Pappenheim-stained. Bone marrow smear:
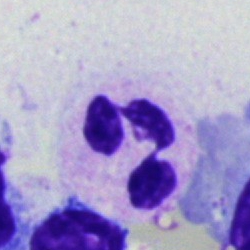Q: Which cell type is shown here?
A: It is a polymorphonuclear neutrophil.